Bone marrow aspirate smear; 40× oil immersion; cell of interest centered in the field.
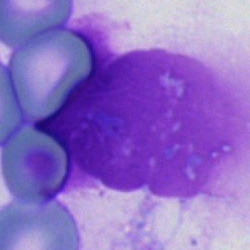

Cell at the center identified as an artefact.